Bone marrow aspirate smear · single-cell crop.
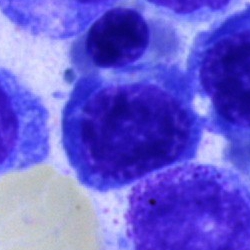 Q: What is shown here?
A: A normoblast.